Bone marrow smear — 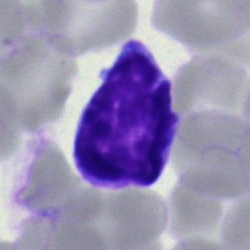
Q: What is the morphological classification of this cell?
A: This is a lymphocyte.